Bone marrow smear — 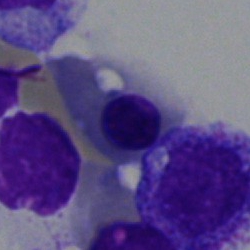
Morphological class = nucleated red blood cell.